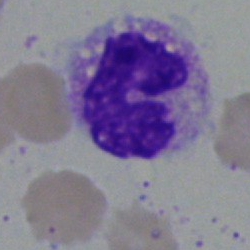 Specimen: bone marrow smear.
Cell type: segmented neutrophil.
Lineage: myeloid.